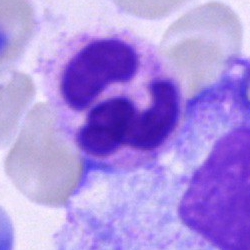

Cell type: polymorphonuclear neutrophil.